Bone marrow aspirate smear.
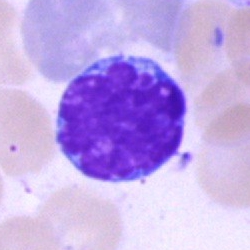
This is a lymphocyte.